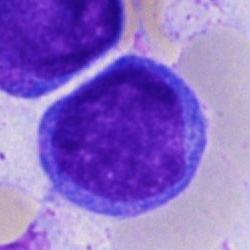Q: What is shown here?
A: It is a blast.